Bone marrow aspirate smear:
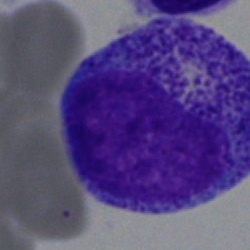Promyelocyte.